Bone marrow smear — 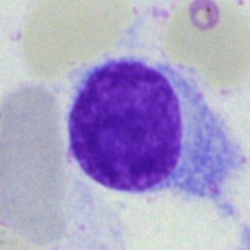

The cell type is hairy cell.